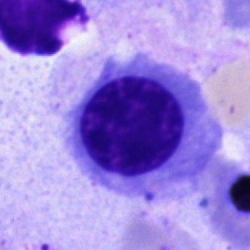

Q: What is shown here?
A: A nucleated red cell.